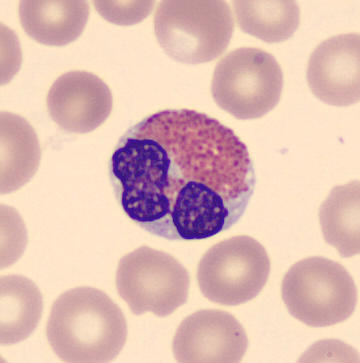
Specimen: peripheral blood smear.
Morphological class: eosinophil. Acquisition: MGG-stained; imaged on a CellaVision DM96 analyser.